Bone marrow smear: 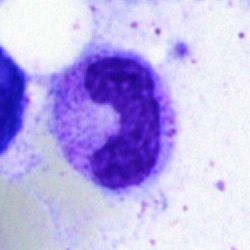 Morphology → stab cell.